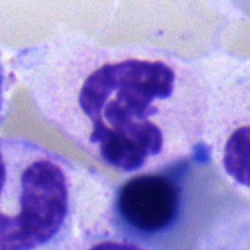 Morphology → polymorphonuclear neutrophil.